Peripheral blood film — 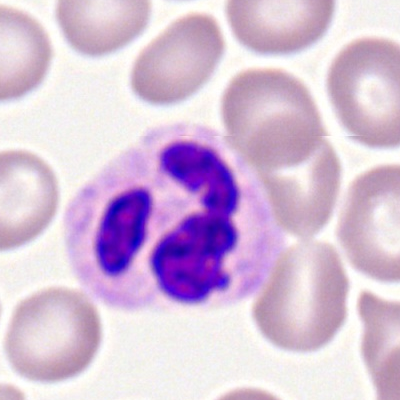Impression — polymorphonuclear neutrophil.